250×250; bone marrow aspirate smear — 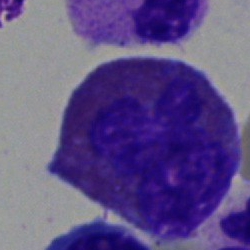

{"cell_type": "eosinophilic granulocyte", "lineage": "myeloid"}